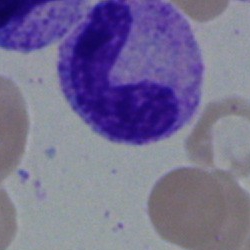

Specimen: bone marrow smear.
Morphological class: band-form neutrophil.